Bone marrow smear:
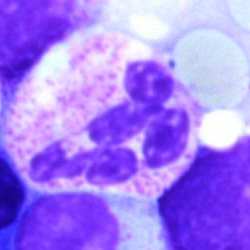 Impression — neutrophil (segmented).